Bone marrow smear.
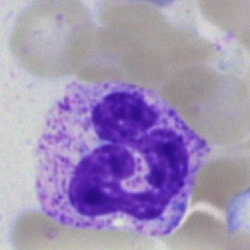Q: What type of cell is this?
A: This is a neutrophil (segmented).